Bone marrow aspirate smear
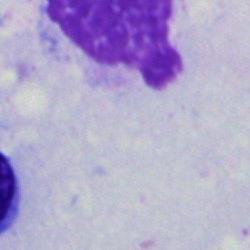 Cell = artifact.